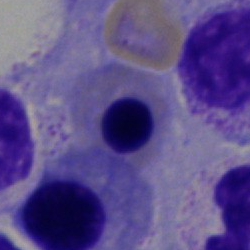 Q: What type of cell is this?
A: A nucleated red cell.